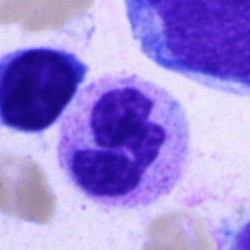

The cell type is segmented neutrophil.